Peripheral blood film:
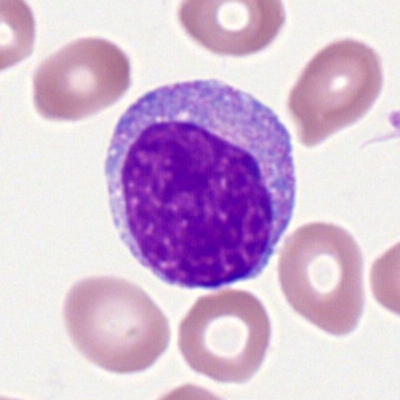
Cell — myeloid blast.